Bone marrow aspirate smear. MGG-stained. 40× oil immersion: 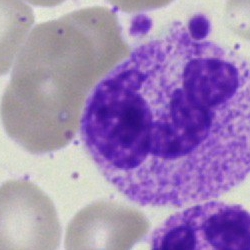Classification — neutrophil (segmented).